Brightfield microscopy, 40× oil immersion. Bone marrow smear: 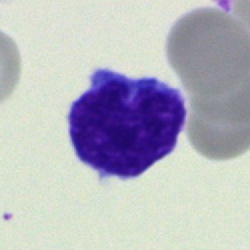 Impression — lymphocyte.